Bone marrow aspirate smear: 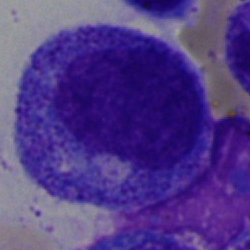Morphology consistent with a promyelocyte.